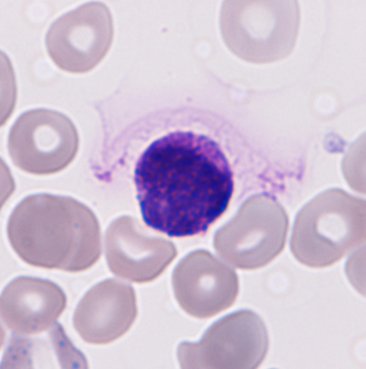
Image: Peripheral blood film. Morphology — basophilic granulocyte.